250×250. May-Grünwald-Giemsa/Pappenheim stain. Bone marrow smear:
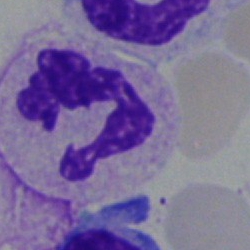 Q: Which cell type is shown here?
A: A segmented neutrophil.